Bone marrow aspirate smear.
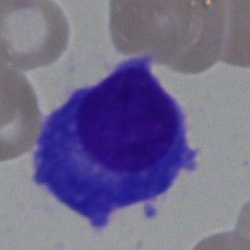

Q: What type of cell is this?
A: Plasmacyte.